Brightfield microscopy, 40× oil immersion · bone marrow smear
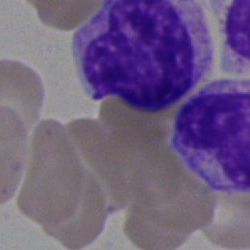 Cell at the center identified as an artifact.